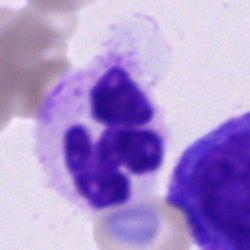Q: What type of cell is this?
A: Polymorphonuclear neutrophil.